Cropped around one cell; bone marrow aspirate smear.
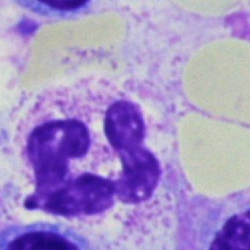 A segmented neutrophil.